Bone marrow smear.
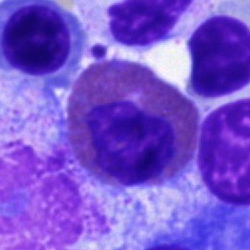
Showing an eosinophil.